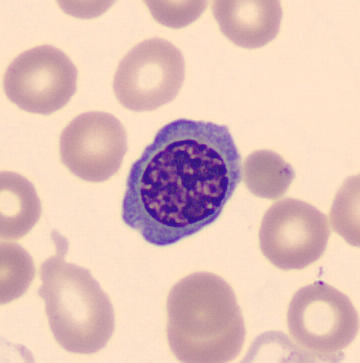

Cell — erythroblast.